Bone marrow smear: 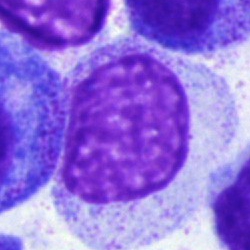
Morphological class: myelocyte.